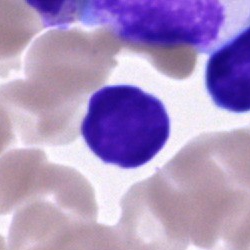This is a lymphocyte.